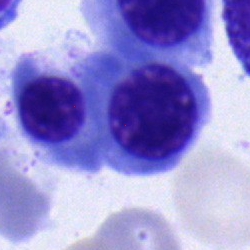Morphological class = erythroblast.